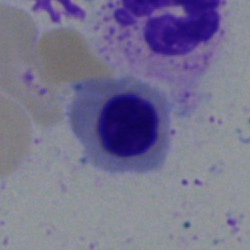

Impression → erythroblast.